Bone marrow aspirate smear: 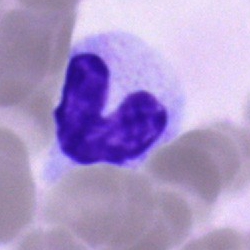
{"cell_type": "band-form neutrophil"}